Bone marrow aspirate smear — 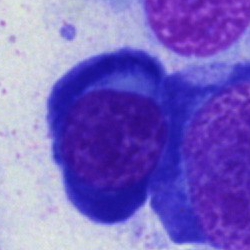Classification: erythroblast.